May-Grünwald-Giemsa stain. Field centered on one cell. Bone marrow smear.
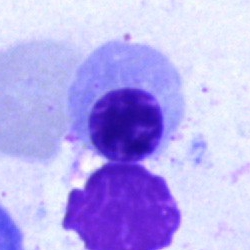 Classification = nucleated red cell.